Bone marrow aspirate smear.
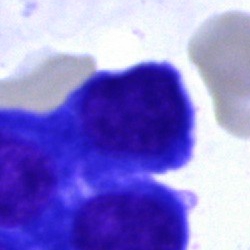Classification: erythroblast.